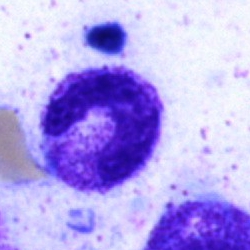 Showing a stab cell.